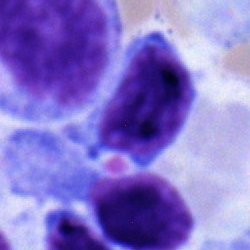 Bone marrow aspirate smear, cell at the center — neutrophil (segmented).